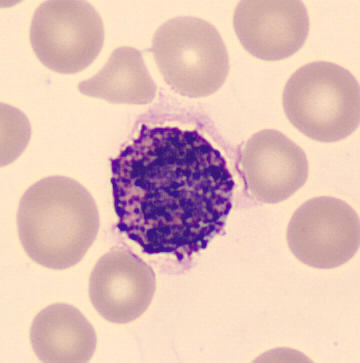 This is a basophilic granulocyte.

Peripheral blood smear.